Bone marrow aspirate smear · field centered on one cell · May-Grünwald-Giemsa stain:
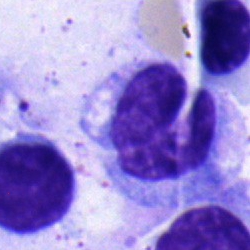The cell type is monocyte.